Bone marrow aspirate smear — 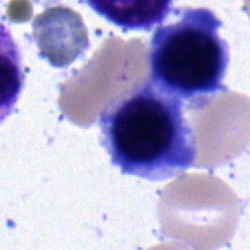Morphology → nucleated red blood cell.